250 by 250 pixels; bone marrow aspirate smear
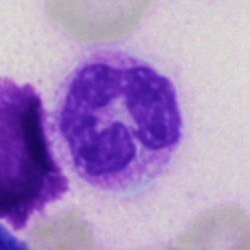 This is a neutrophil (segmented).